MGG-stained; 250×250; bone marrow aspirate smear: 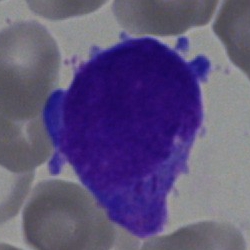
Classification = blast.